Bone marrow aspirate smear — 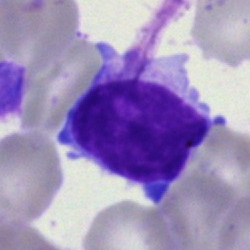{"cell_type": "lymphocyte"}